Bone marrow aspirate smear:
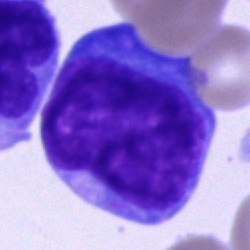 Impression — blast.